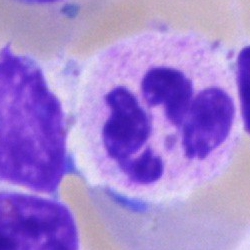
Specimen: bone marrow smear.
Cell: segmented neutrophil.